Bone marrow smear: 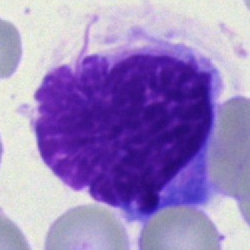 {"cell_type": "artefact"}